Bone marrow aspirate smear
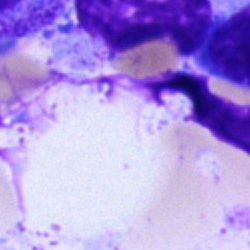
This is an artefact.